May-Grünwald-Giemsa/Pappenheim stain; bone marrow smear.
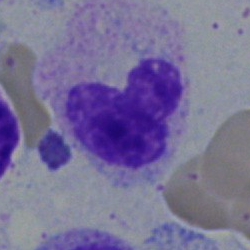

Cell = neutrophil (segmented).